Brightfield, 40× oil-immersion objective. Bone marrow aspirate smear.
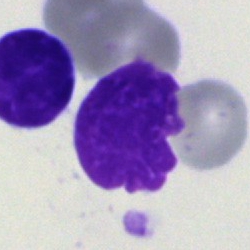
Cell — artefact.